Field centered on one cell. Bone marrow aspirate smear. MGG-stained: 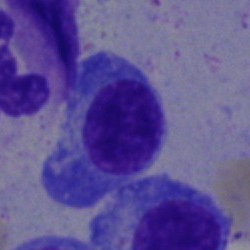 The morphological class is plasma cell.